Peripheral blood film.
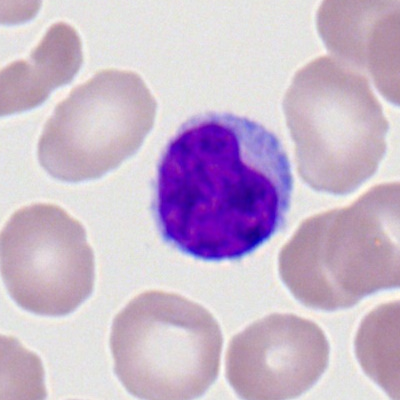
Q: Identify the cell.
A: Lymphocyte.